Cropped around one cell; image size 250×250; bone marrow smear.
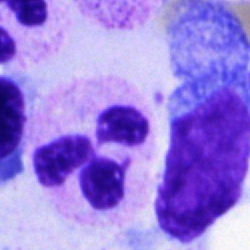Polymorphonuclear neutrophil.